Image size 250×250; bone marrow aspirate smear; brightfield, 40× oil-immersion objective:
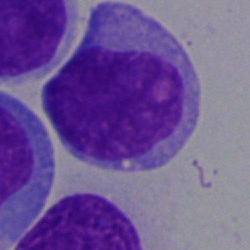
Morphology consistent with a blast cell.